Bone marrow aspirate smear: 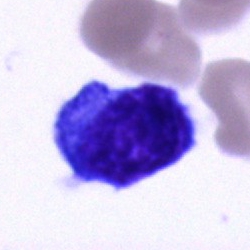

Q: What is the morphological classification of this cell?
A: It is a blast cell.